Bone marrow smear: 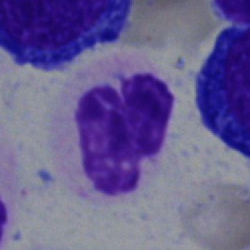
Cell: polymorphonuclear neutrophil.